250×250; bone marrow smear — 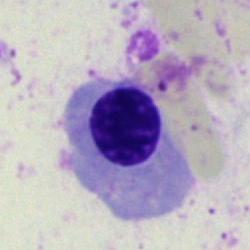

Q: What cell is this?
A: Normoblast.